Bone marrow smear. Cell of interest centered in the field. Pappenheim-stained:
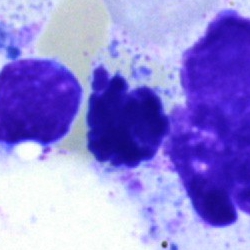
Classification — artifact.